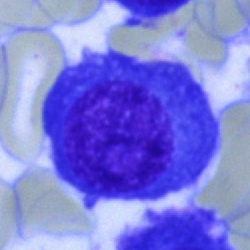
Q: What is shown here?
A: Plasmacyte.